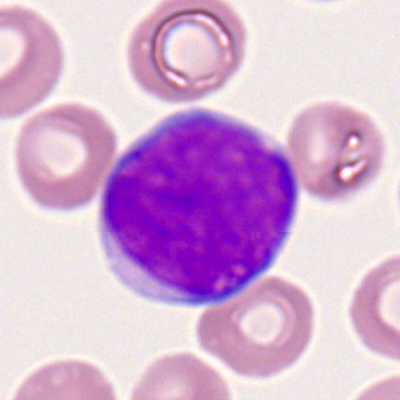 A myeloid blast.